Bone marrow aspirate smear; image size 250×250:
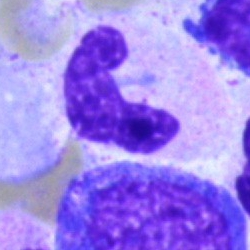

Specimen: bone marrow aspirate smear.
Classification: band-form neutrophil.